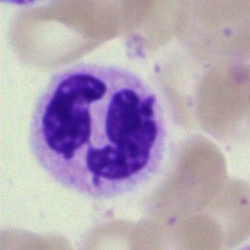

Morphological class — segmented neutrophil.